Cropped around one cell; bone marrow aspirate smear; Pappenheim-stained:
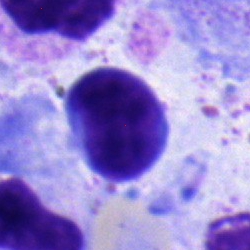Classification: lymphocyte.